250×250 px; bone marrow aspirate smear:
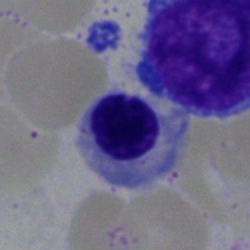
This is a nucleated red blood cell.